Bone marrow smear: 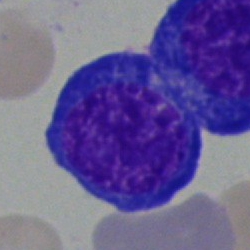Specimen: bone marrow smear.
Cell: nucleated red cell.
Lineage: erythroid.